Romanowsky-type stain. Peripheral blood smear: 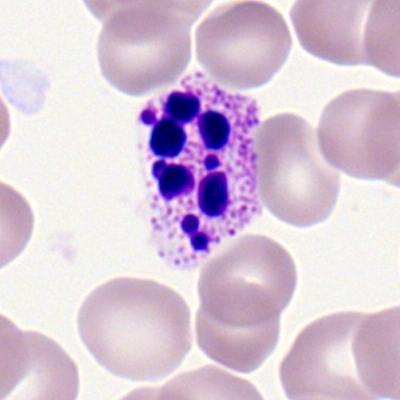Impression → polymorphonuclear neutrophil.